Pappenheim-stained; bone marrow smear — 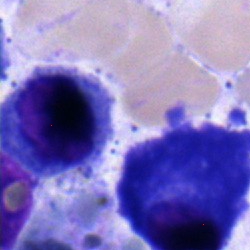Morphology consistent with a nucleated red blood cell.